Bone marrow aspirate smear.
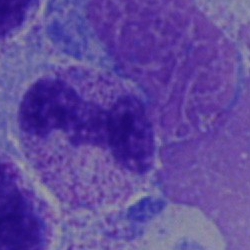

A segmented neutrophil.